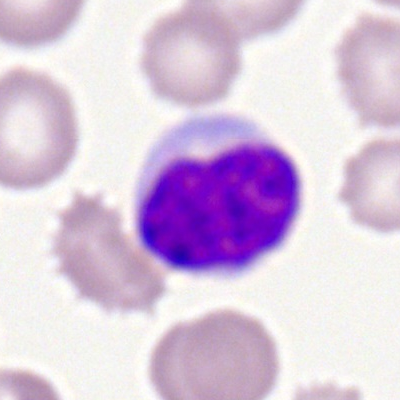
Cell type: typical lymphocyte.